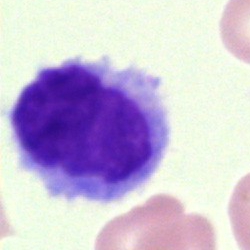Showing a hairy cell.